400×400; peripheral blood smear.
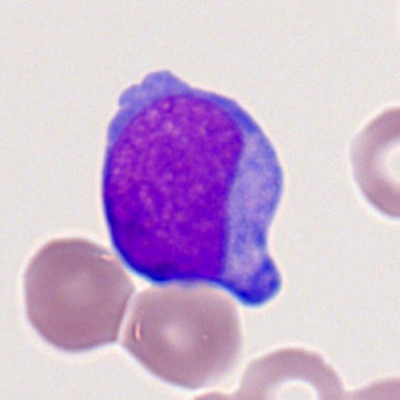
The cell type is myeloblast.